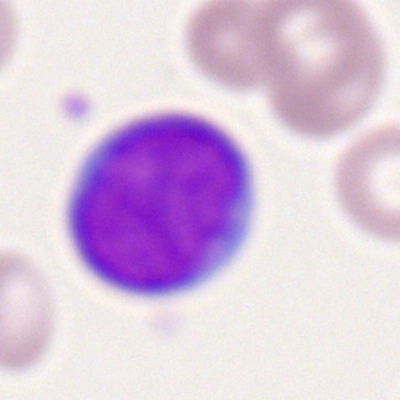Myeloblast.